Brightfield, 40× oil-immersion objective. Pappenheim-stained. Bone marrow aspirate smear — 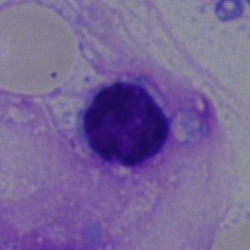Cell: lymphocyte.